Brightfield, 40× oil-immersion objective; bone marrow aspirate smear:
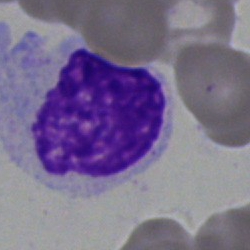 Q: What is shown here?
A: Artefact.